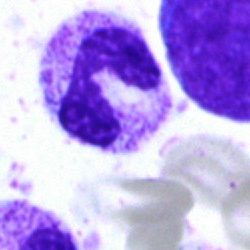Bone marrow aspirate smear, cell at the center — neutrophil (segmented).